250×250. Cell of interest centered in the field. Bone marrow smear: 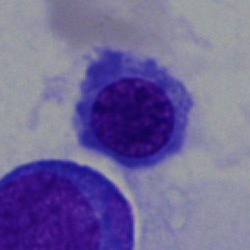
The cell is erythroblast.